May-Grünwald-Giemsa/Pappenheim stain · bone marrow smear · cropped around one cell — 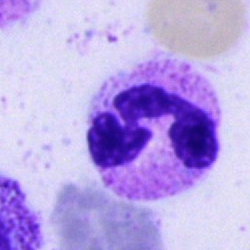 Q: Identify the cell.
A: It is a neutrophil (segmented).